40× oil immersion · single-cell crop · bone marrow smear
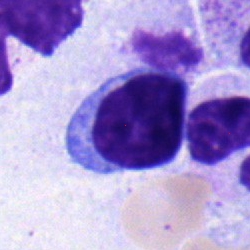
Morphology consistent with a lymphocyte.